Peripheral blood smear
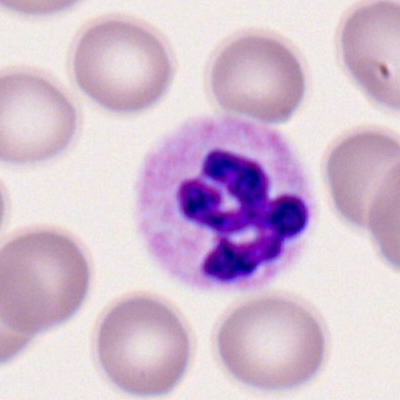Q: What type of cell is this?
A: It is a segmented neutrophil.